Field centered on one cell; bone marrow aspirate smear: 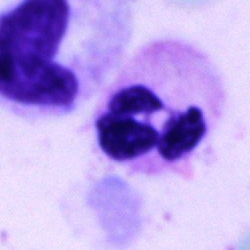
Q: What is shown here?
A: Polymorphonuclear neutrophil.